Bone marrow aspirate smear. 250×250.
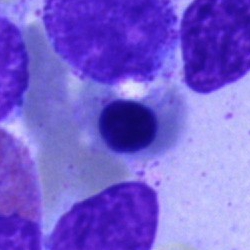Morphology → nucleated red cell.